Single-cell crop · bone marrow smear — 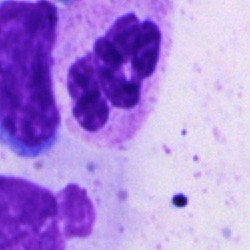

Cell: neutrophil (segmented).